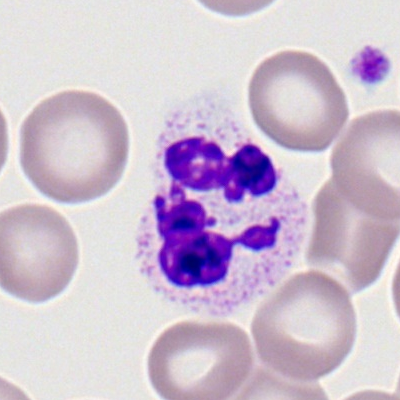Cell at the center identified as a neutrophil (segmented).